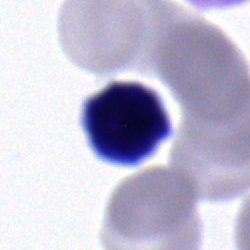
Cell at the center identified as a lymphocyte.